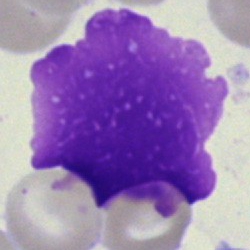 Morphological class: artefact.